40× objective, oil immersion; bone marrow smear; single-cell crop.
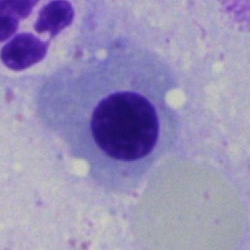
The cell type is erythroblast.